Bone marrow aspirate smear
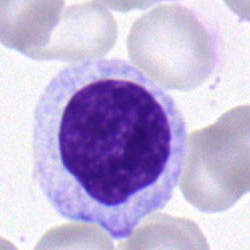Q: What is the morphological classification of this cell?
A: This is a myelocyte.